Peripheral blood film — 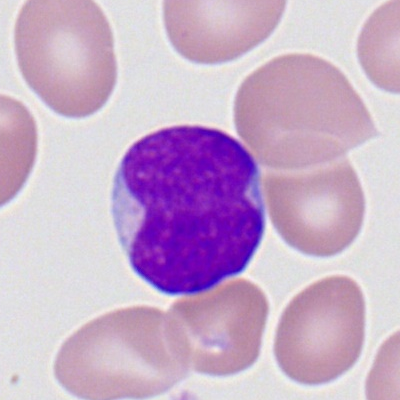 Cell type — myeloblast.